100× objective, oil immersion. Image size 400×400. Peripheral blood smear:
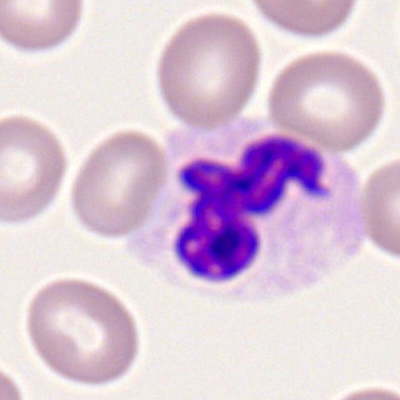

The cell shown is a segmented neutrophil.